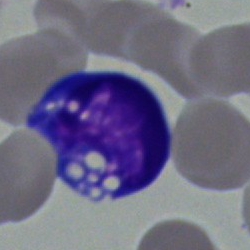
{"cell_type": "blast"}